Bone marrow aspirate smear — 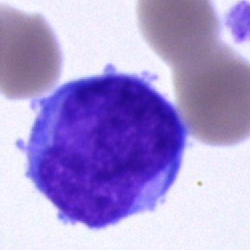 Cell at the center identified as a blast.